Single-cell crop · bone marrow aspirate smear: 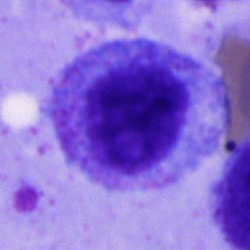

A progranulocyte.